Bone marrow smear
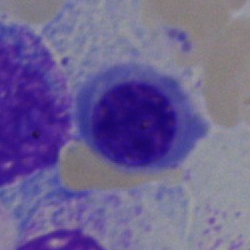

Morphological class — nucleated red blood cell.